Bone marrow smear:
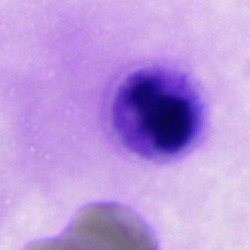
Specimen: bone marrow aspirate smear.
Cell: polymorphonuclear neutrophil.